Peripheral blood film
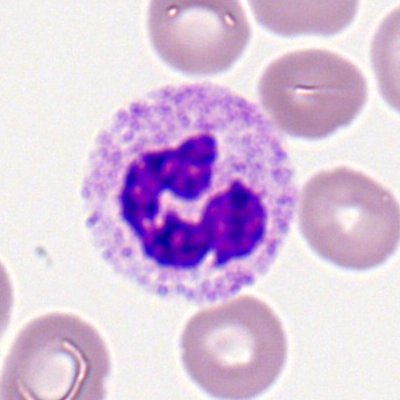
Morphological class — segmented neutrophil.